Bone marrow smear. May-Grünwald-Giemsa/Pappenheim stain. Field centered on one cell — 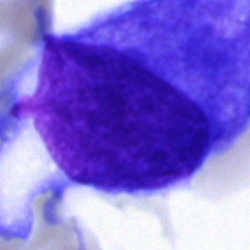

The cell type is blast cell.